Peripheral blood film; field centered on one cell; 100× objective, oil immersion — 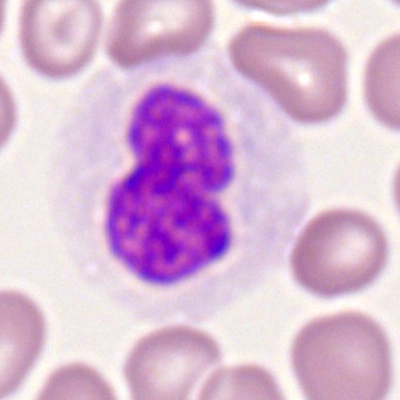

The cell shown is a monocyte.